Bone marrow aspirate smear: 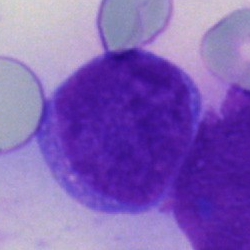Cell type: blast.